Cropped around one cell. Bone marrow smear — 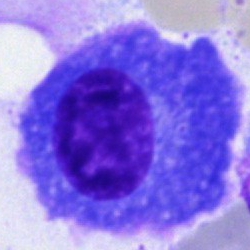
Specimen: bone marrow aspirate smear.
Morphological class: plasmacyte.
Lineage: lymphoid.